Bone marrow smear · 250 by 250 pixels · May-Grünwald-Giemsa stain:
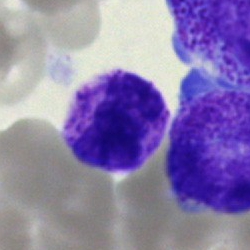

The cell shown is a basophilic granulocyte.